Bone marrow aspirate smear:
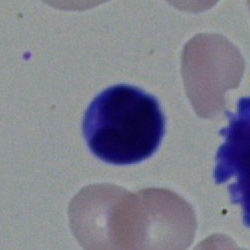
Q: What is shown here?
A: It is a lymphocyte.